Bone marrow aspirate smear: 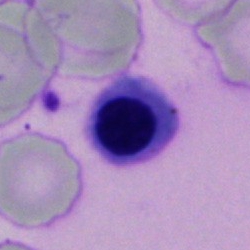Q: What is shown here?
A: Erythroblast.